Bone marrow smear: 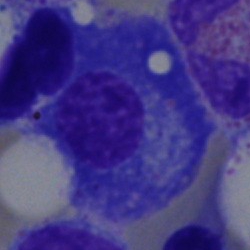Plasma cell.